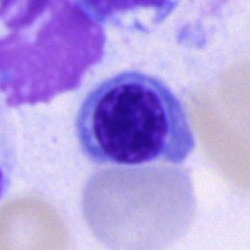
Specimen: bone marrow aspirate smear.
Cell type: normoblast.
Lineage: erythroid.